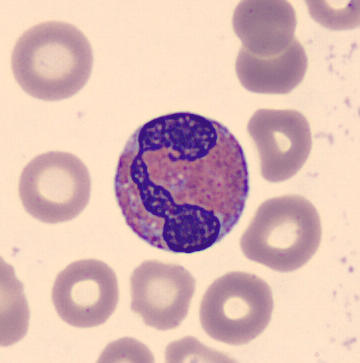
Single-cell crop from a peripheral blood smear: eosinophil.